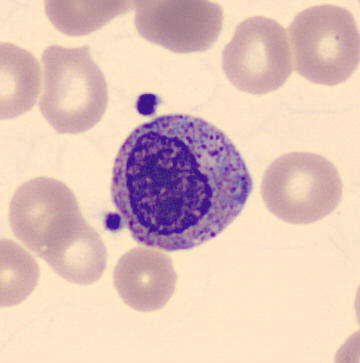Specimen: peripheral blood smear.
Classification: myelocyte.
Lineage: myeloid.